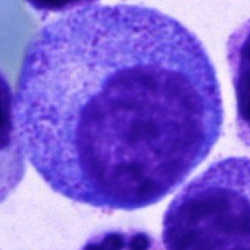This is a myelocyte.